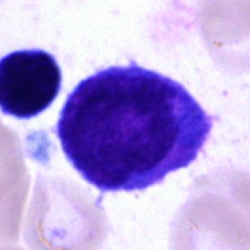

This is a blast.